400×400 px · cropped around one cell · peripheral blood smear:
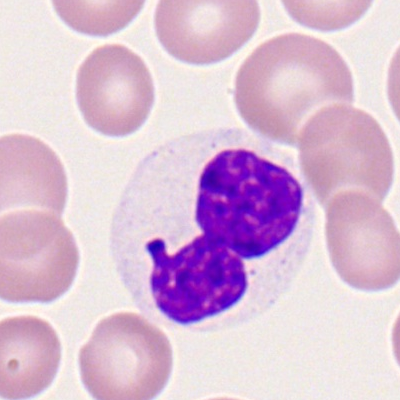 The cell type is neutrophil (segmented).